Bone marrow smear.
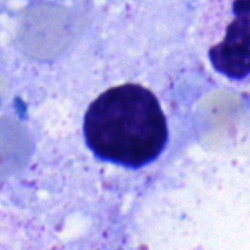 {"cell_type": "lymphocyte"}